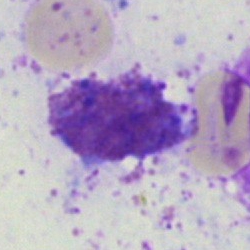Bone marrow smear showing an artefact.